Bone marrow smear.
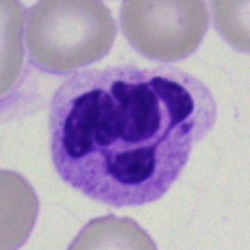 Cell — polymorphonuclear neutrophil.